Bone marrow aspirate smear · May-Grünwald-Giemsa stain · image size 250×250
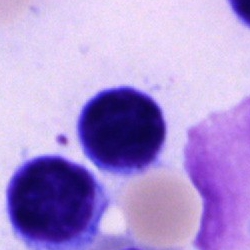
A lymphocyte.